Bone marrow aspirate smear.
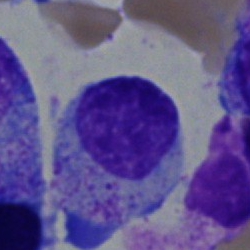

Myelocyte.